Cropped around one cell; May-Grünwald-Giemsa/Pappenheim stain; bone marrow smear: 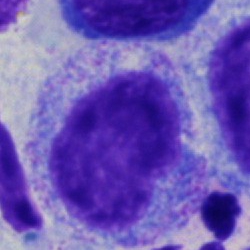Q: Which cell type is shown here?
A: This is a promyelocyte.